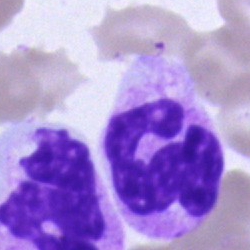Cell at the center identified as a neutrophil (segmented).